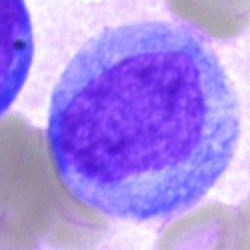
Q: What cell is this?
A: It is a promyelocyte.